Bone marrow smear:
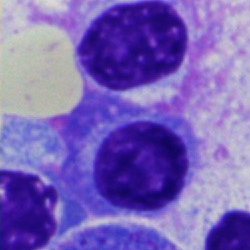
Specimen: bone marrow aspirate smear.
Morphological class: plasma cell.
Lineage: lymphoid.